Bone marrow aspirate smear
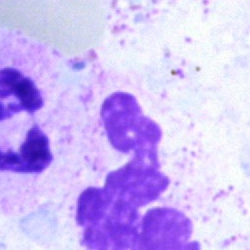
Specimen: bone marrow aspirate smear.
Morphological class: artifact.